Bone marrow smear.
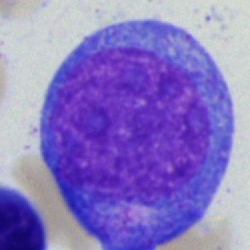
Morphological class: progranulocyte.